Peripheral blood film; M8 digital microscope (Precipoint), 100× oil immersion — 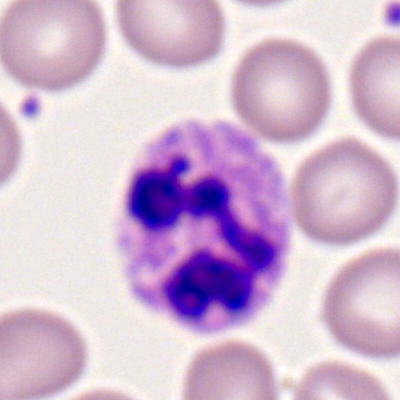 Cell at the center identified as a segmented neutrophil.